250 by 250 pixels · brightfield microscopy, 40× oil immersion · bone marrow aspirate smear:
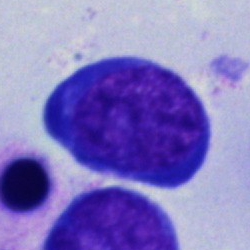 The cell is normoblast.